May-Grünwald-Giemsa/Pappenheim stain. 250×250. Bone marrow aspirate smear: 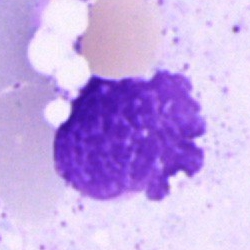

An artifact.